Bone marrow aspirate smear; 250 by 250 pixels: 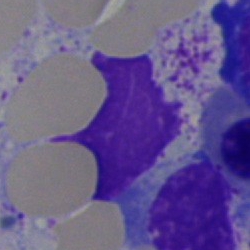
Specimen: bone marrow smear.
Cell type: artefact.